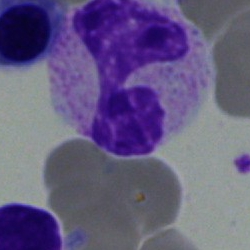Q: What is the morphological classification of this cell?
A: It is a segmented neutrophil.